Bone marrow smear.
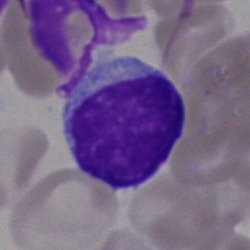 Morphology consistent with a lymphocyte.